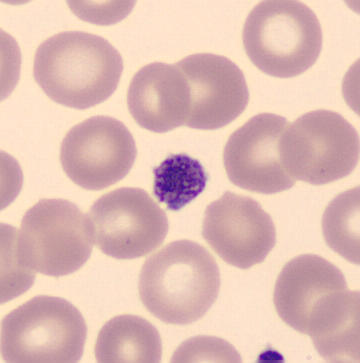

Identified as a platelet (thrombocyte).
Image: Peripheral blood film.